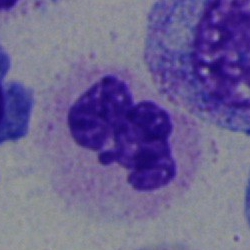
Cell at the center identified as a segmented neutrophil.